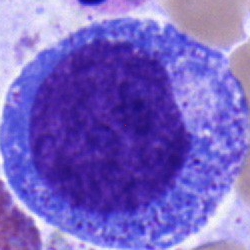 Bone marrow smear showing a progranulocyte.